Bone marrow smear · cropped around one cell.
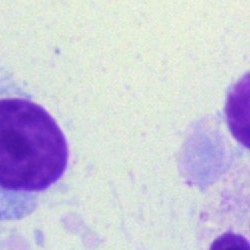
Artifact.